Bone marrow aspirate smear:
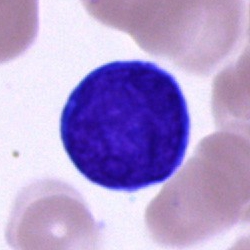 This is a blast.